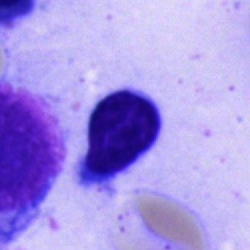Cell at the center identified as a lymphocyte.